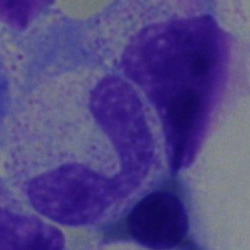
Bone marrow aspirate smear, cell at the center — neutrophil (band).